Cell of interest centered in the field. Bone marrow aspirate smear.
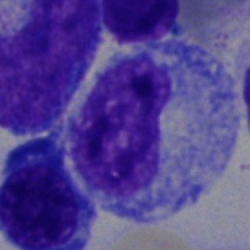

{"cell_type": "unidentifiable cell"}